Bone marrow smear
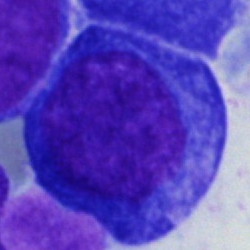
Pronormoblast.